Bone marrow aspirate smear — 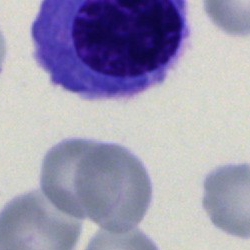 A nucleated red cell.